100× oil immersion, 14.14 px/µm · peripheral blood film
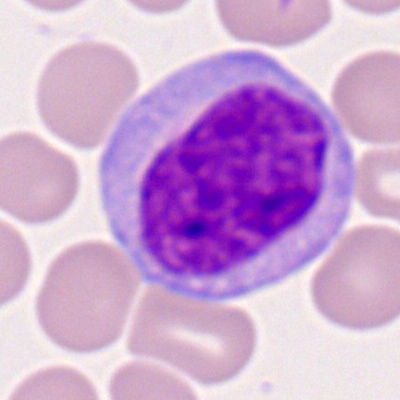Morphological class: monocyte.